Romanowsky-stained · peripheral blood film.
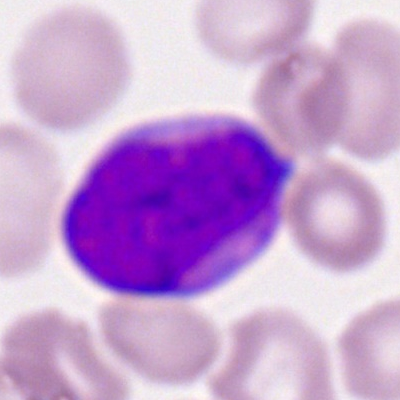 {"cell_type": "myeloblast", "lineage": "myeloid"}